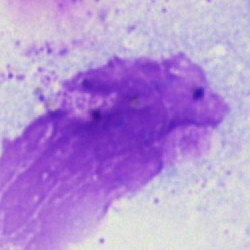
{"cell_type": "artifact"}